Bone marrow smear — 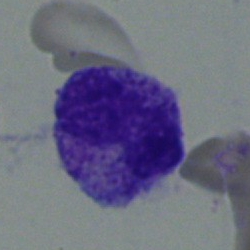

The morphological class is metamyelocyte.